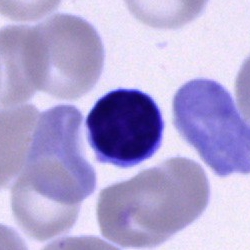Single-cell crop from a bone marrow smear: lymphocyte.